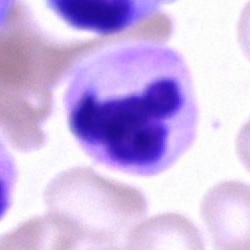 Morphology → segmented neutrophil.